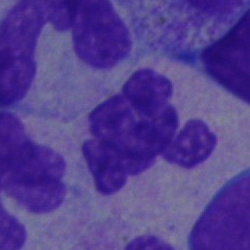

Morphology — neutrophil (segmented).